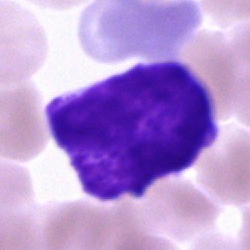Impression — blast cell.